May-Grünwald-Giemsa/Pappenheim stain; bone marrow smear — 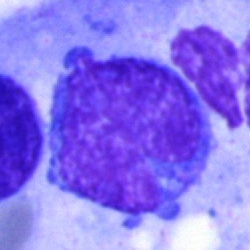 This is a blast cell.